Bone marrow smear · brightfield microscopy, 40× oil immersion
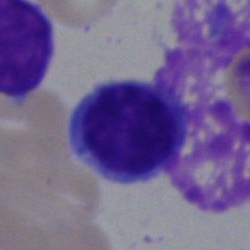Morphological class — lymphocyte.